Bone marrow aspirate smear.
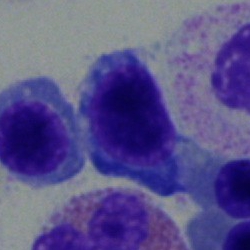Classification: normoblast.